Bone marrow aspirate smear:
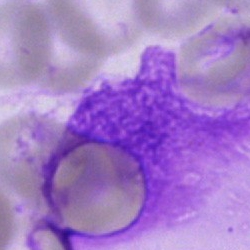Classification = artefact.